Peripheral blood smear
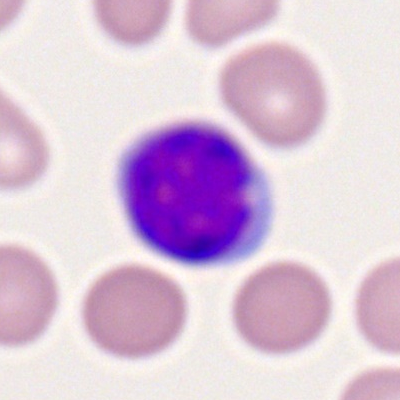Q: What type of cell is this?
A: It is a lymphocyte.